Bone marrow aspirate smear. Field centered on one cell — 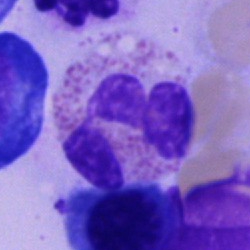 The cell shown is an eosinophil.